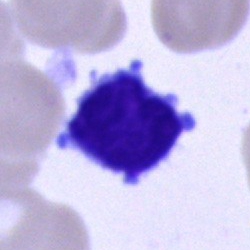

Cell type — lymphocyte.